MGG-stained; bone marrow aspirate smear; single-cell crop.
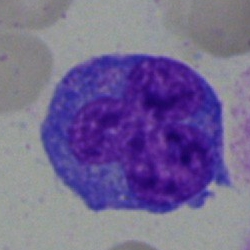Q: Identify the cell.
A: A blast.